Bone marrow aspirate smear. Cropped around one cell. May-Grünwald-Giemsa/Pappenheim stain: 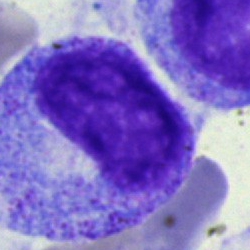Specimen: bone marrow aspirate smear.
Morphological class: progranulocyte.
Lineage: myeloid.